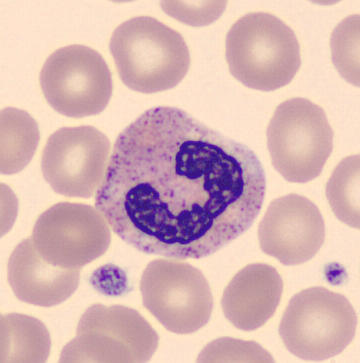 MGG-stained. Peripheral blood smear.
Q: Which cell type is shown here?
A: This is a neutrophil (segmented).